Cell of interest centered in the field. Bone marrow smear
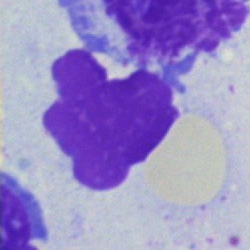

Q: What is shown here?
A: Artifact.